Bone marrow aspirate smear.
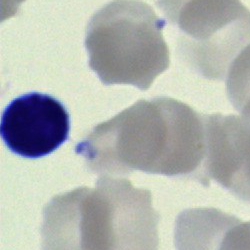 {"cell_type": "lymphocyte"}